Bone marrow smear
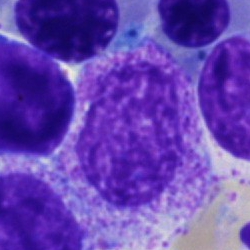Cell type: myelocyte.